Bone marrow smear: 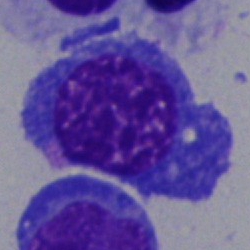

Nucleated red blood cell.